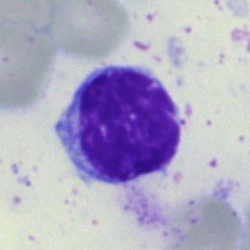

Cell = lymphocyte.